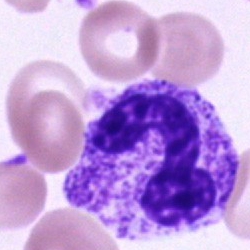A neutrophil (band).